Bone marrow smear · 250×250.
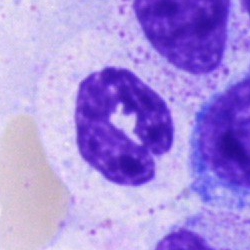Specimen: bone marrow aspirate smear.
Morphological class: segmented neutrophil.